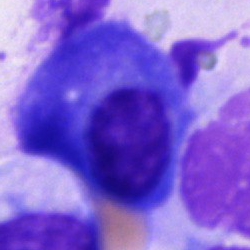Q: What is shown here?
A: Plasma cell.